Bone marrow smear · cell of interest centered in the field — 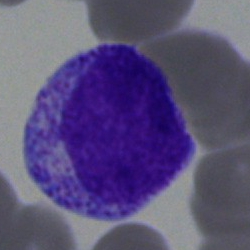The morphological class is progranulocyte.